Bone marrow smear. Cropped around one cell. 250 by 250 pixels: 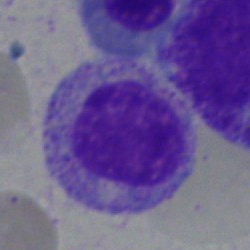 Specimen: bone marrow smear.
Classification: myelocyte.